Bone marrow smear: 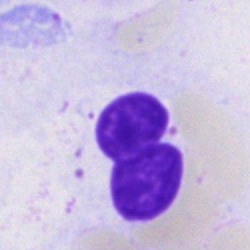 Q: What is the morphological classification of this cell?
A: This is an unidentifiable cell.